Bone marrow smear.
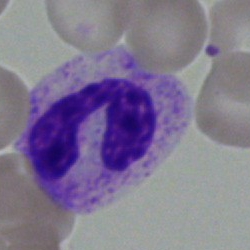
Specimen: bone marrow aspirate smear.
Morphological class: band neutrophil.
Lineage: myeloid.